Brightfield, 100× oil-immersion objective; peripheral blood smear — 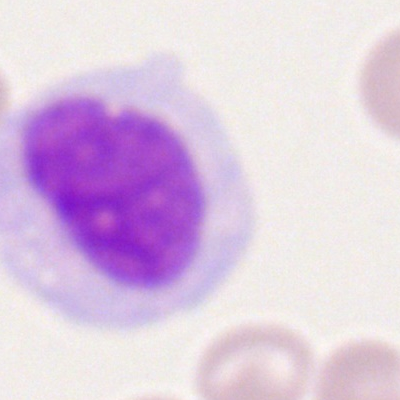

Cell at the center identified as a monocyte.